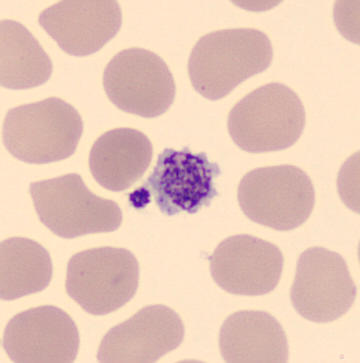 Acquisition: Automated cell imaging (CellaVision DM96); peripheral blood film. Identified as a platelet.